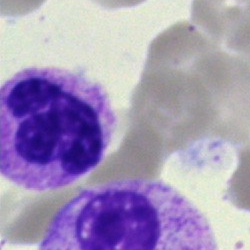

Bone marrow smear showing a polymorphonuclear neutrophil.